Image size 250×250; bone marrow aspirate smear — 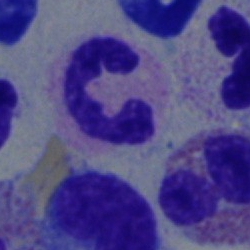{"cell_type": "neutrophil (segmented)"}